Bone marrow aspirate smear · MGG-stained:
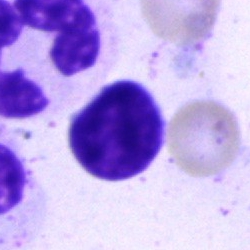
Showing a lymphocyte.